Bone marrow aspirate smear — 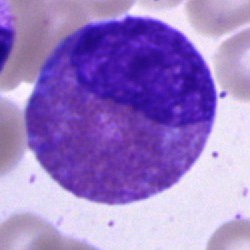
The cell type is eosinophilic granulocyte.